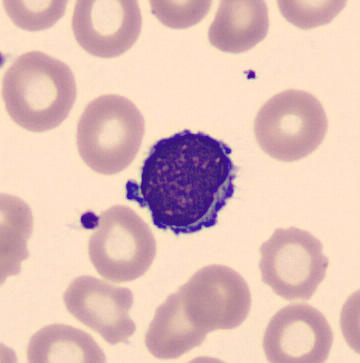
Identified as a lymphocyte.

Image: 360×363 px · May Grünwald-Giemsa stain · peripheral blood smear.